250×250; bone marrow smear.
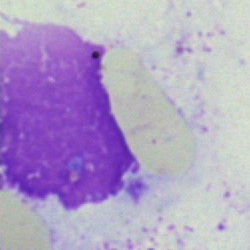Classification = artifact.